Bone marrow smear · May-Grünwald-Giemsa/Pappenheim stain — 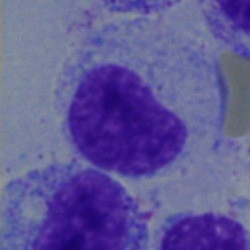

Morphological class: myelocyte.